Bone marrow aspirate smear. Cell of interest centered in the field. May-Grünwald-Giemsa/Pappenheim stain:
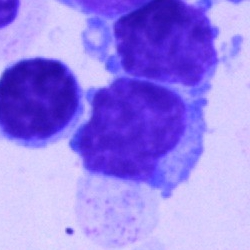 Lymphocyte.